Cell of interest centered in the field. Bone marrow smear:
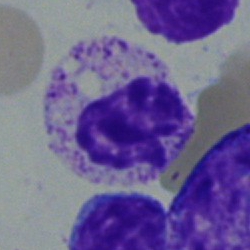 Showing a band-form neutrophil.